Bone marrow smear: 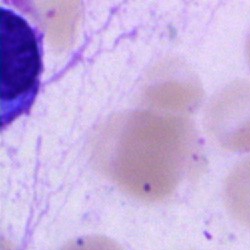 Showing an artefact.